Bone marrow smear — 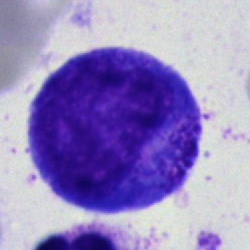

Impression → promyelocyte.